Brightfield microscopy, 40× oil immersion. Bone marrow aspirate smear.
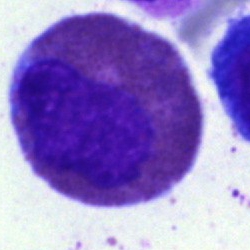

Cell at the center identified as an eosinophil.